Brightfield microscopy, 40× oil immersion. May-Grünwald-Giemsa stain. Bone marrow smear — 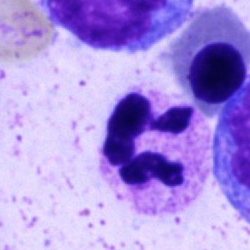Cell at the center identified as a segmented neutrophil.